Bone marrow smear:
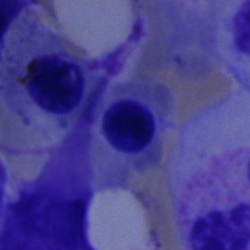
Morphology → erythroblast.